Bone marrow smear:
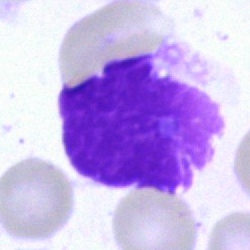An artefact.